Bone marrow aspirate smear: 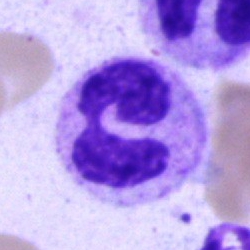 Showing a neutrophil (segmented).